May-Grünwald-Giemsa/Pappenheim stain · cropped around one cell · bone marrow aspirate smear: 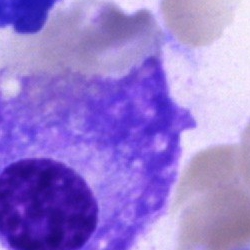 Morphology — plasmacyte.